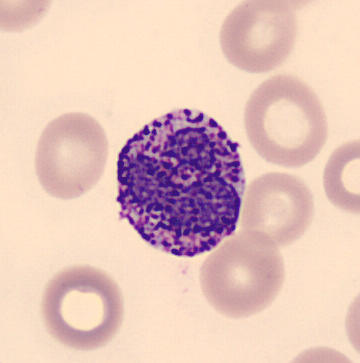
This is a basophil. Image: Single-cell crop; 360 by 363 pixels; peripheral blood film.